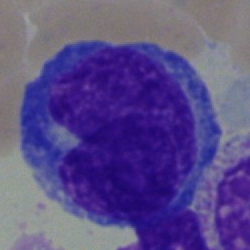 Classification — blast.